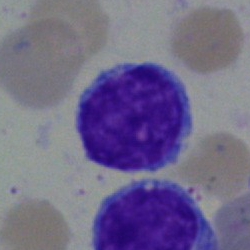

A lymphocyte.